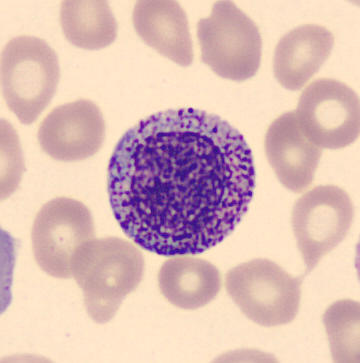CellaVision DM96 digital cell image · peripheral blood smear. Cell = myelocyte.